May-Grünwald-Giemsa stain · 40× objective, oil immersion · bone marrow aspirate smear — 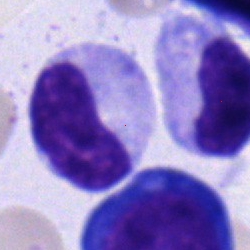 Metamyelocyte.